Bone marrow smear:
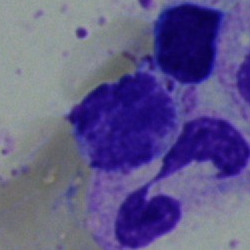

Specimen: bone marrow aspirate smear.
Cell type: segmented neutrophil.